Bone marrow aspirate smear — 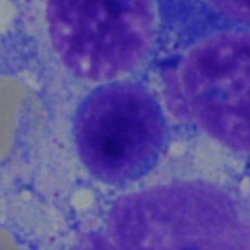

Morphology consistent with a lymphocyte.